Bone marrow smear. 250×250 px — 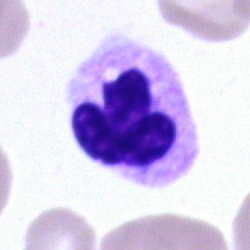
Cell type — segmented neutrophil.